May-Grünwald-Giemsa stain. 250×250 px. Bone marrow smear.
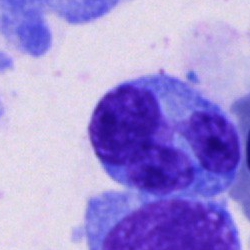
Morphology → plasmacyte.